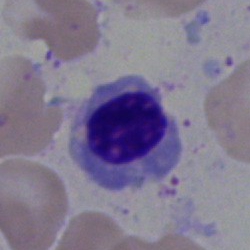Normoblast.